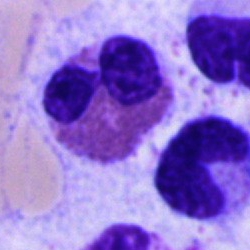Bone marrow smear showing an eosinophilic granulocyte.